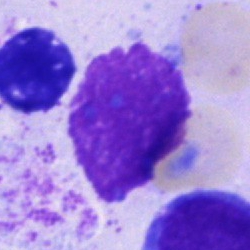

Classification — artefact.